Bone marrow smear · brightfield, 40× oil-immersion objective.
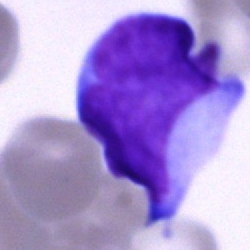Q: What is shown here?
A: This is a blast.